May-Grünwald-Giemsa/Pappenheim stain. Bone marrow aspirate smear:
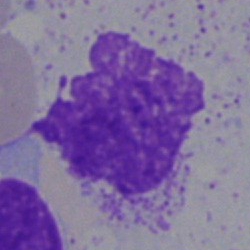
The classification is artefact.